Peripheral blood smear. Romanowsky stain: 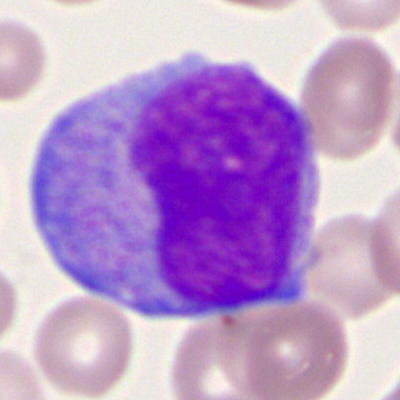 This is a myeloid blast.